Bone marrow aspirate smear
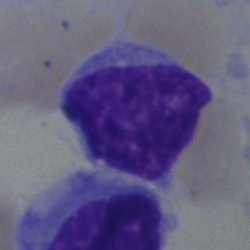

Classification: lymphocyte.